Bone marrow smear — 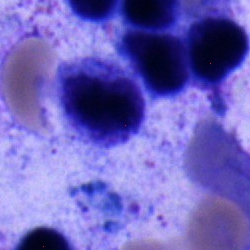 Morphology → lymphocyte.